Bone marrow aspirate smear.
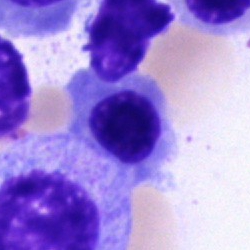

Morphological class: normoblast.